Bone marrow aspirate smear: 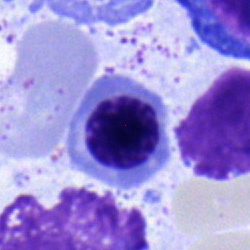 Cell type: nucleated red cell.